Bone marrow smear: 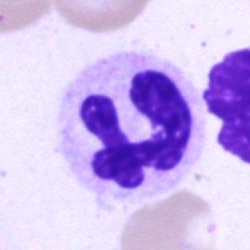

The cell shown is a segmented neutrophil.